MGG-stained. Bone marrow smear: 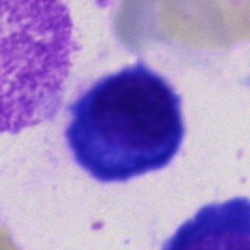

Specimen: bone marrow aspirate smear.
Morphological class: plasma cell.